Bone marrow aspirate smear.
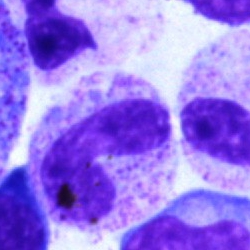

Specimen: bone marrow smear.
Classification: band neutrophil.